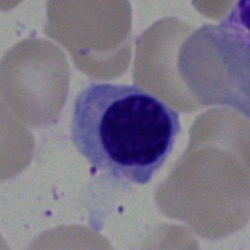
Classification: erythroblast.